Peripheral blood smear — 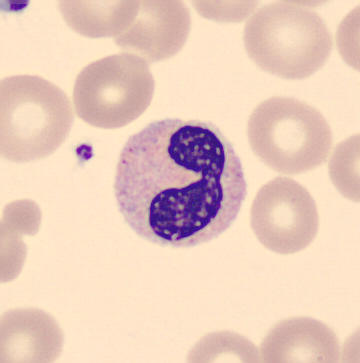

Q: Identify the cell.
A: It is a band-form neutrophil.